Bone marrow smear.
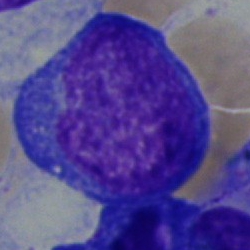
This is a blast.